Peripheral blood film
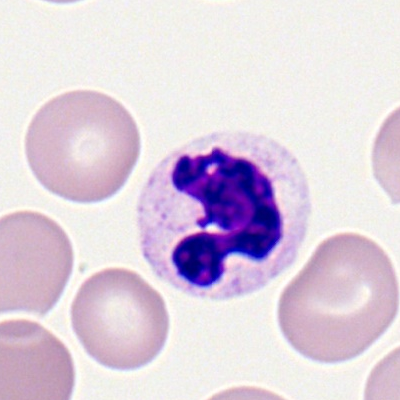
Cell type = neutrophil (segmented).